Bone marrow smear:
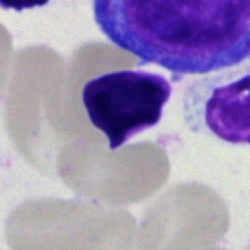

Cell = artefact.